Image size 250×250 · bone marrow aspirate smear · cropped around one cell.
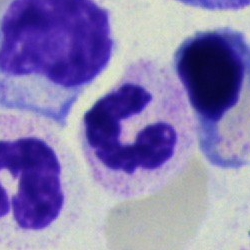

Cell: neutrophil (segmented).